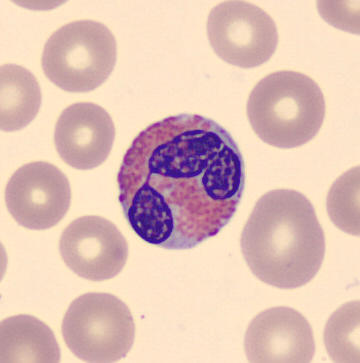Eosinophil.